Bone marrow aspirate smear.
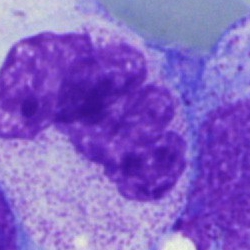

Morphology — neutrophil (segmented).